MGG-stained. Bone marrow smear.
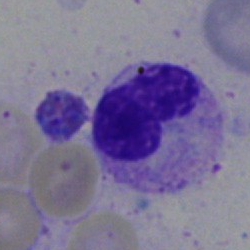 This is a neutrophil (band).